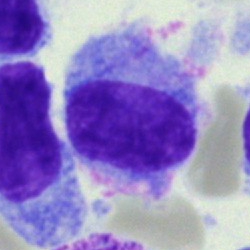 Morphology consistent with a hairy cell.